Bone marrow aspirate smear.
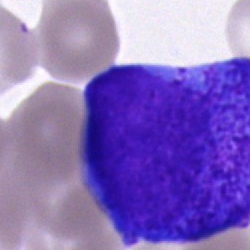The cell shown is a progranulocyte.